40× oil immersion; 250 by 250 pixels; bone marrow smear.
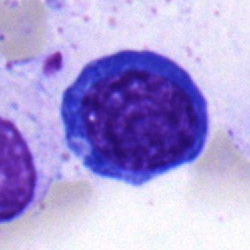A nucleated red blood cell.